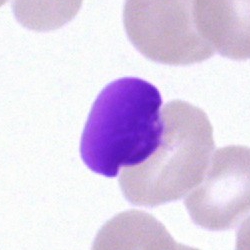

Cell at the center identified as an artefact.